Bone marrow aspirate smear. May-Grünwald-Giemsa/Pappenheim stain. 250 by 250 pixels: 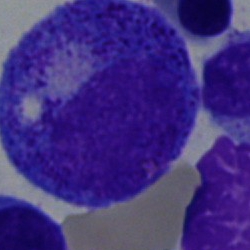
Q: What cell is this?
A: It is a progranulocyte.